250×250 px; bone marrow aspirate smear — 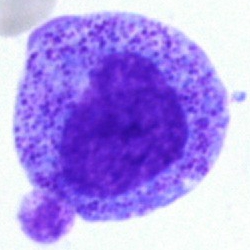

Cell at the center identified as a myelocyte.